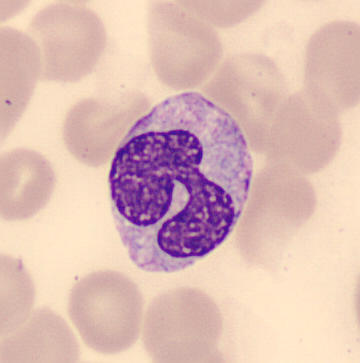

Preparation: Image size 360×363.

Specimen: peripheral blood smear.
Cell type: monocyte.